Romanowsky-type stain; 400×400; peripheral blood smear:
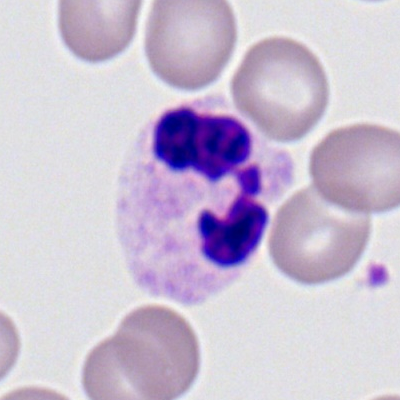

Morphology — segmented neutrophil.